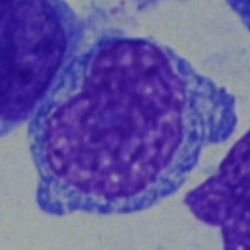 Q: What is the morphological classification of this cell?
A: Blast.